Bone marrow aspirate smear — 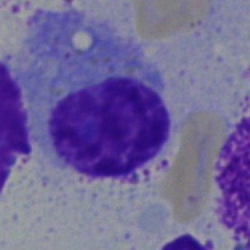
This is a plasmacyte.